Bone marrow smear; May-Grünwald-Giemsa stain: 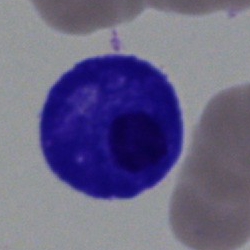
The classification is artefact.